250×250 px; bone marrow aspirate smear:
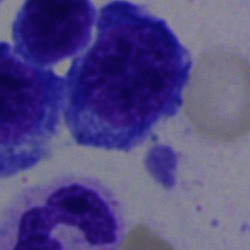Plasmacyte.